Bone marrow aspirate smear:
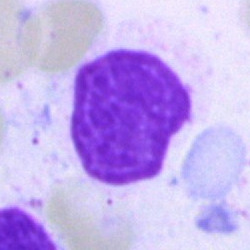

The morphological class is artefact.